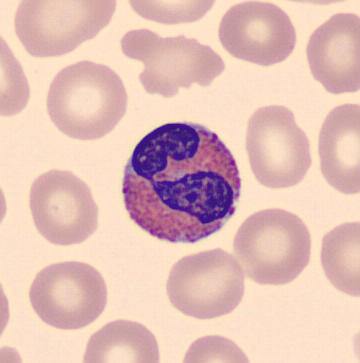

Eosinophil.
Preparation: Peripheral blood smear.